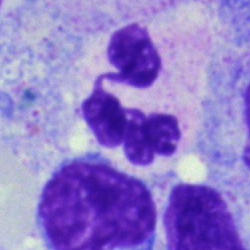Specimen: bone marrow smear.
Classification: segmented neutrophil.